Bone marrow smear:
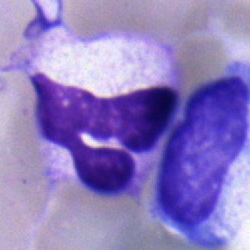

Cell at the center identified as a neutrophil (segmented).